Bone marrow smear.
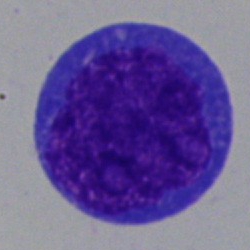
{"cell_type": "blast"}